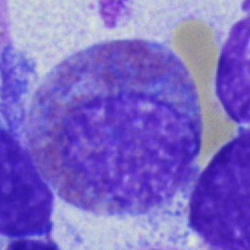

Bone marrow aspirate smear, cell at the center — eosinophil.